Pappenheim-stained. Bone marrow aspirate smear. 250×250.
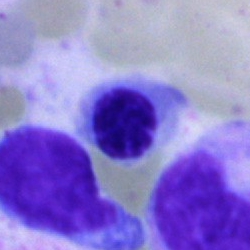 Morphology consistent with a nucleated red cell.